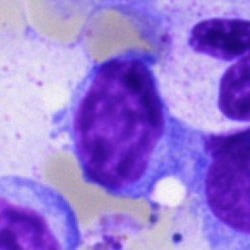
Single-cell crop from a bone marrow smear: lymphocyte.